40× objective, oil immersion. Bone marrow smear
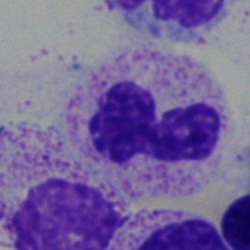
The cell shown is a segmented neutrophil.